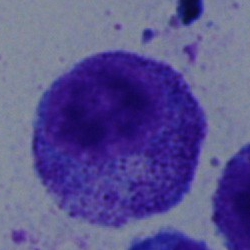 The cell is promyelocyte.